Bone marrow aspirate smear · image size 250×250: 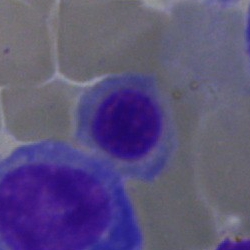Impression — normoblast.